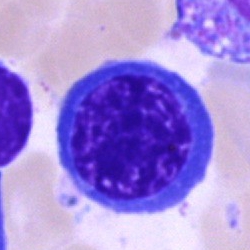Q: What is the morphological classification of this cell?
A: A nucleated red blood cell.